MGG-stained · bone marrow smear
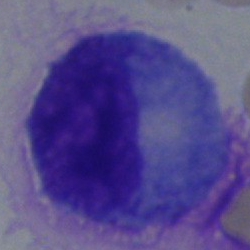
Q: Identify the cell.
A: It is a promyelocyte.